Bone marrow aspirate smear: 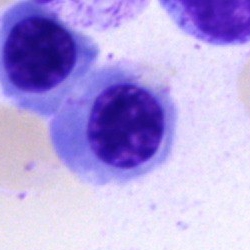

Showing a nucleated red cell.